Bone marrow smear; 250×250; May-Grünwald-Giemsa stain
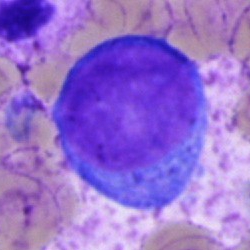 Cell type — blast.